Pappenheim-stained · bone marrow aspirate smear.
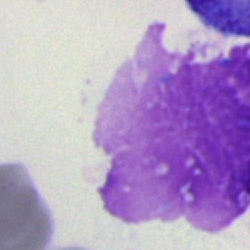 Specimen: bone marrow smear.
Cell type: artifact.